Bone marrow smear. Brightfield microscopy, 40× oil immersion.
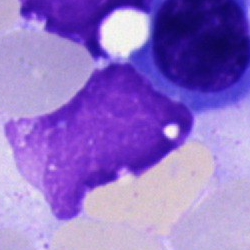Impression → artefact.